Bone marrow smear; field centered on one cell — 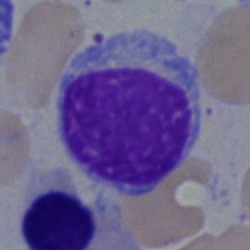
Specimen: bone marrow aspirate smear.
Cell: lymphocyte.
Lineage: lymphoid.